Bone marrow smear — 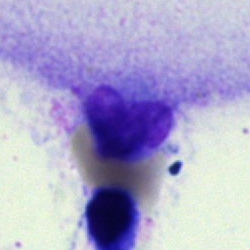Cell type: artefact.